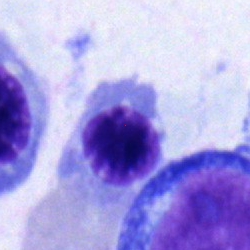 Single-cell crop from a bone marrow smear: nucleated red cell.